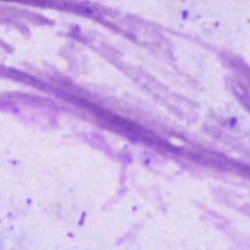Specimen: bone marrow smear.
Cell: artefact.